Bone marrow smear. Pappenheim-stained. 40× objective, oil immersion:
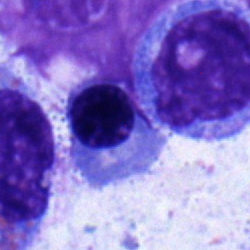The cell shown is a normoblast.